Peripheral blood smear.
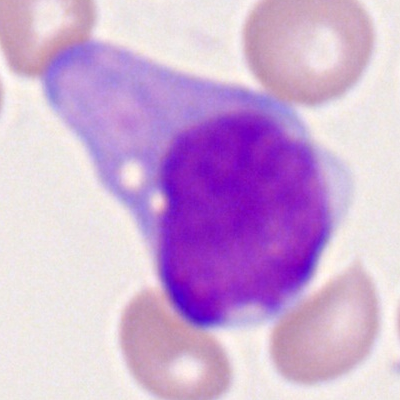
Impression → monocyte.